Bone marrow aspirate smear
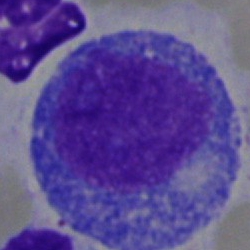
Specimen: bone marrow smear.
Cell: progranulocyte.